Bone marrow aspirate smear. Brightfield, 40× oil-immersion objective.
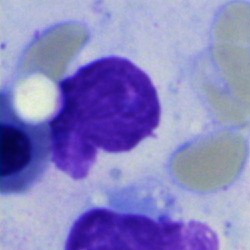
Showing an artefact.